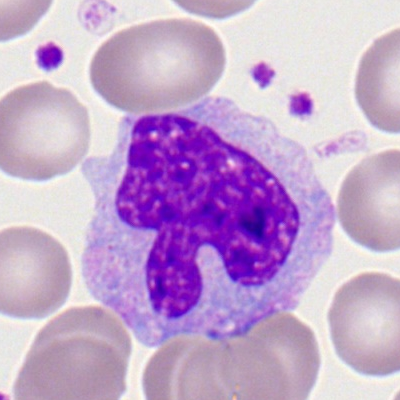 Morphology — monocyte.